40× objective, oil immersion. Bone marrow smear. MGG-stained.
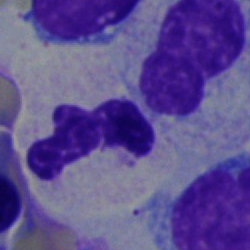

The cell shown is a segmented neutrophil.